Bone marrow aspirate smear; cropped around one cell:
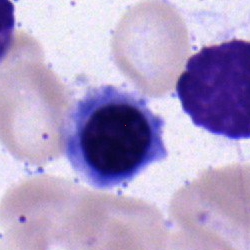

Morphology consistent with an erythroblast.